Bone marrow smear
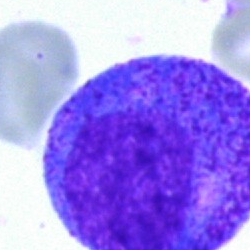
Q: What is the morphological classification of this cell?
A: A promyelocyte.